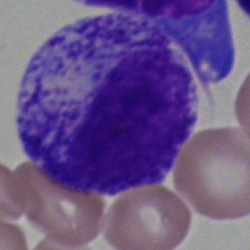

Morphological class: myelocyte.